Bone marrow smear · 250×250 px
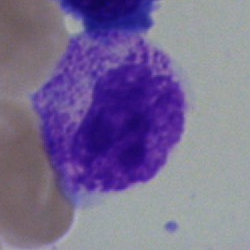

Cell = metamyelocyte.